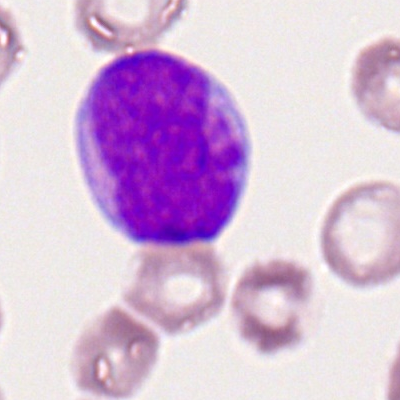Specimen: peripheral blood film.
Classification: myeloblast.
Lineage: myeloid.